Peripheral blood smear — 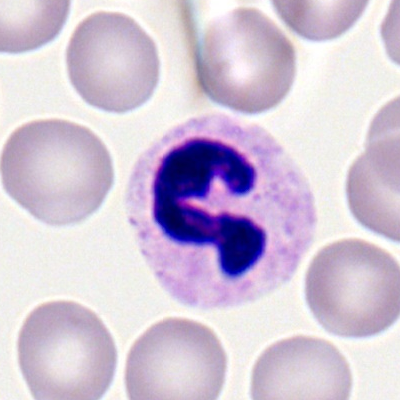

Impression → segmented neutrophil.